Bone marrow smear: 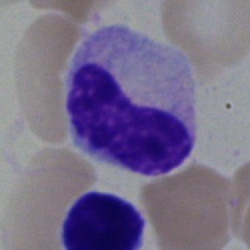 This is a band neutrophil.